Peripheral blood smear; field centered on one cell.
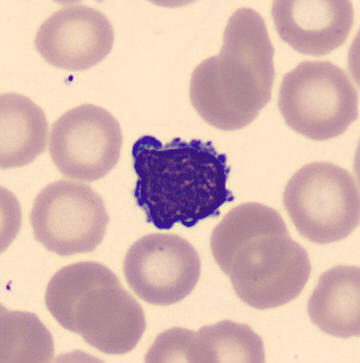 A lymphocyte.